Bone marrow aspirate smear:
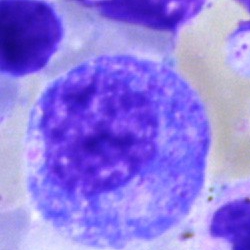
The cell shown is a progranulocyte.